Bone marrow smear; 40× objective, oil immersion — 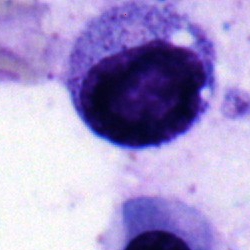
Myelocyte.